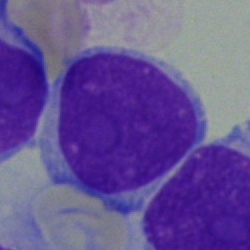

Cell = blast cell.